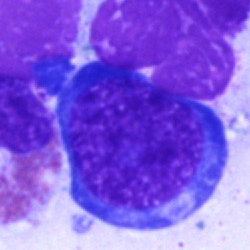

Morphological class: nucleated red cell.